Bone marrow smear.
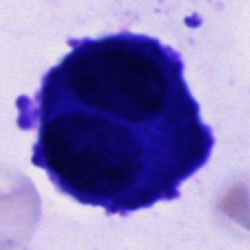 The cell is plasma cell.